Romanowsky stain; peripheral blood film; cropped around one cell.
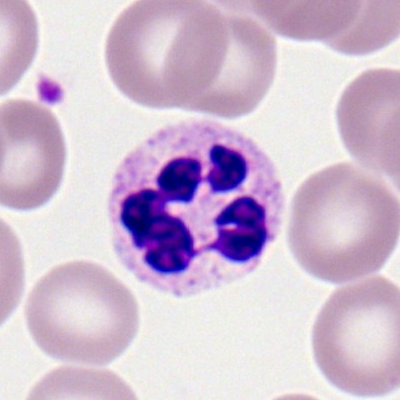

Cell type — segmented neutrophil.